Bone marrow aspirate smear:
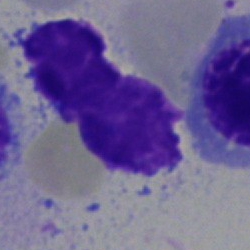
Specimen: bone marrow smear.
Classification: artefact.